40× oil immersion; bone marrow aspirate smear — 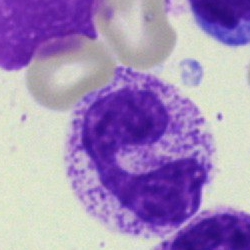 A polymorphonuclear neutrophil.